Bone marrow smear; 40× objective, oil immersion — 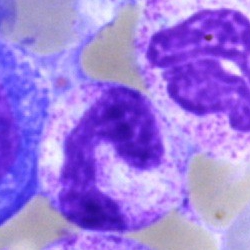 Classification = polymorphonuclear neutrophil.